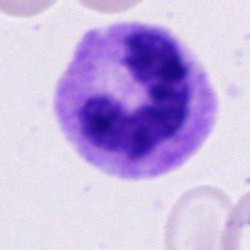
Morphology consistent with a neutrophil (segmented).